Pappenheim-stained; bone marrow smear — 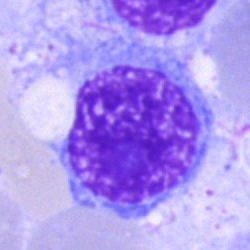
Classification — nucleated red blood cell.